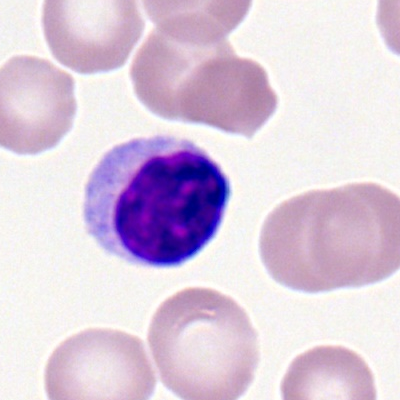Morphological class — typical lymphocyte.